Bone marrow aspirate smear.
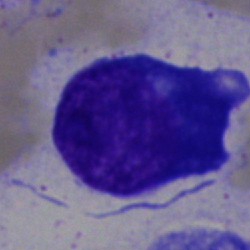
Cell = blast cell.